Bone marrow smear; MGG-stained
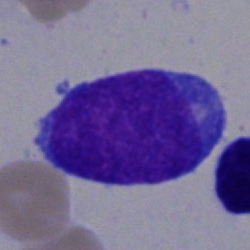Q: What is the morphological classification of this cell?
A: It is a blast.